Bone marrow aspirate smear — 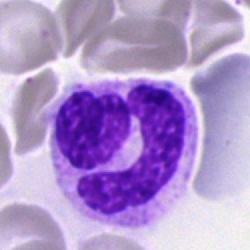

Specimen: bone marrow smear.
Classification: neutrophil (segmented).